Bone marrow smear.
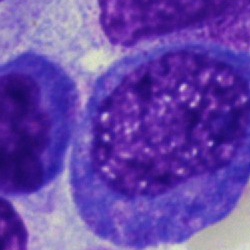{"cell_type": "progranulocyte", "lineage": "myeloid"}